Bone marrow smear; brightfield microscopy, 40× oil immersion
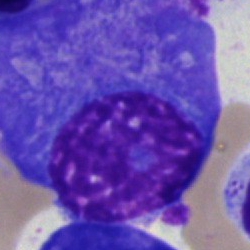

The cell shown is a plasmacyte.